Bone marrow smear.
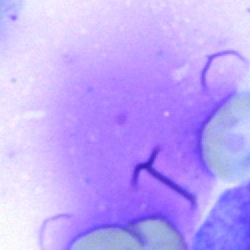
The classification is artefact.